Bone marrow smear
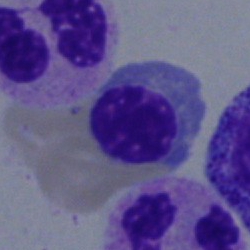
Specimen: bone marrow smear.
Cell: erythroblast.
Lineage: erythroid.